Bone marrow aspirate smear.
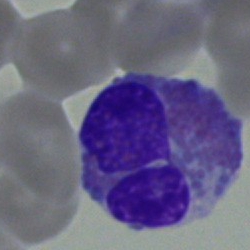Morphology — eosinophilic granulocyte.